Bone marrow smear: 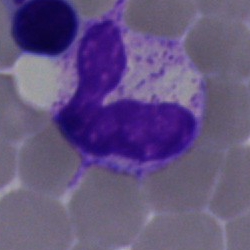

Neutrophil (segmented).